400 by 400 pixels · peripheral blood film
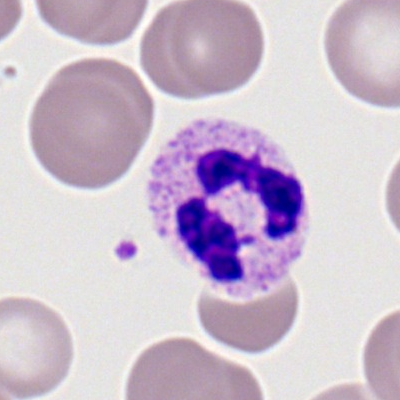
The cell shown is a neutrophil (segmented).